Bone marrow smear
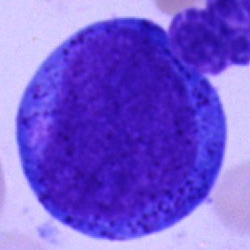Impression → promyelocyte.